Bone marrow aspirate smear · 40× oil immersion · May-Grünwald-Giemsa/Pappenheim stain: 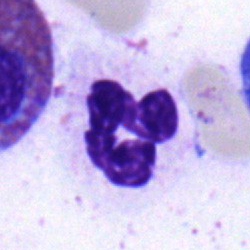Specimen: bone marrow smear.
Classification: polymorphonuclear neutrophil.